Bone marrow smear; cell of interest centered in the field; 250×250 px — 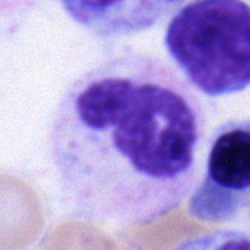Polymorphonuclear neutrophil.